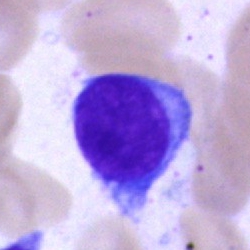Classification: lymphocyte.